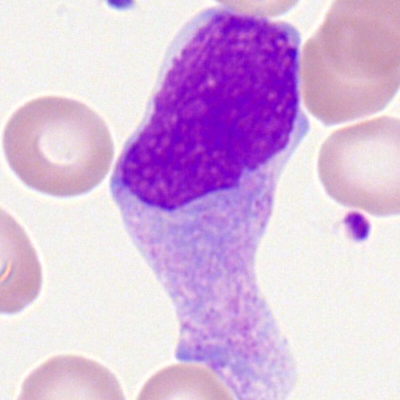 Q: Which cell type is shown here?
A: It is a monocyte.